May-Grünwald-Giemsa/Pappenheim stain. 250×250. Bone marrow aspirate smear — 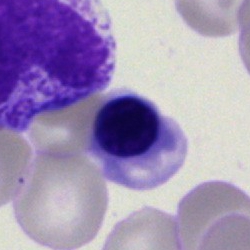 Morphology — normoblast.